Cropped around one cell · bone marrow aspirate smear — 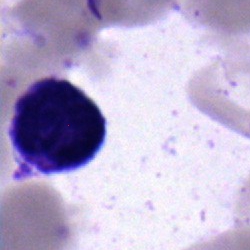
Morphology → blast.